Cell of interest centered in the field. Pappenheim-stained. Bone marrow aspirate smear: 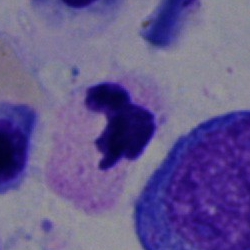
Morphological class — polymorphonuclear neutrophil.